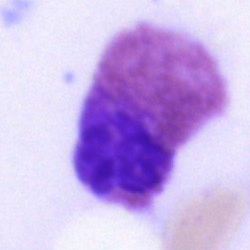
Q: What cell is this?
A: This is an eosinophil.